250×250 px. Bone marrow smear.
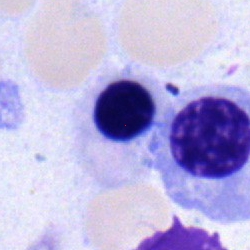
Classification — nucleated red blood cell.